Bone marrow aspirate smear
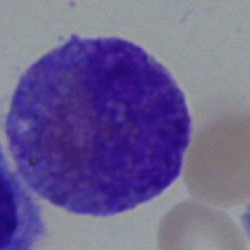 Morphology consistent with an eosinophilic granulocyte.